Bone marrow aspirate smear
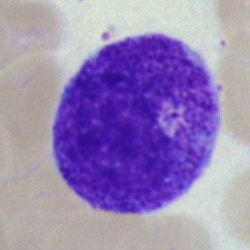
The classification is progranulocyte.